Bone marrow smear · field centered on one cell · Pappenheim-stained: 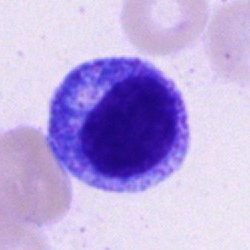

The classification is myelocyte.